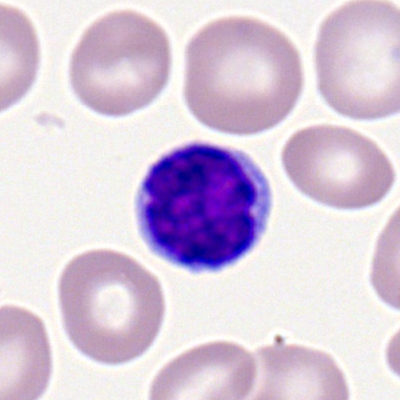 Q: What type of cell is this?
A: It is a lymphocyte.